Pappenheim-stained. Bone marrow aspirate smear — 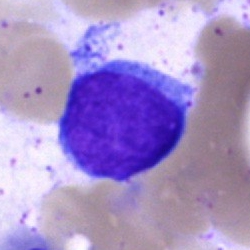
Cell: lymphocyte.